Bone marrow smear: 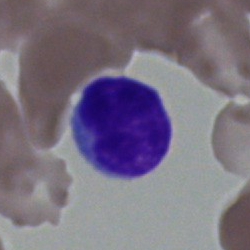
Q: What type of cell is this?
A: Lymphocyte.